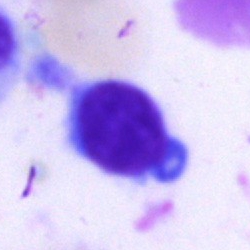Morphological class = lymphocyte.